Image size 400×400; peripheral blood film: 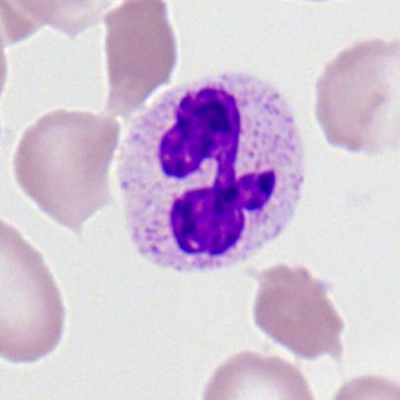

A polymorphonuclear neutrophil.